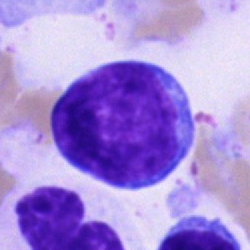 A pronormoblast.